Bone marrow smear: 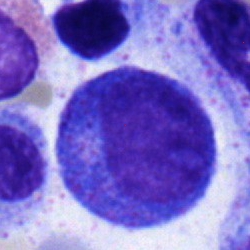The cell is promyelocyte.